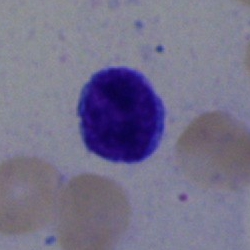 The classification is lymphocyte.